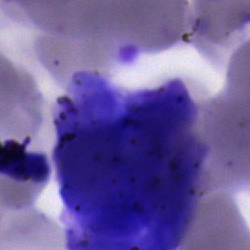
Morphology → artefact.